Peripheral blood smear. Romanowsky-stained
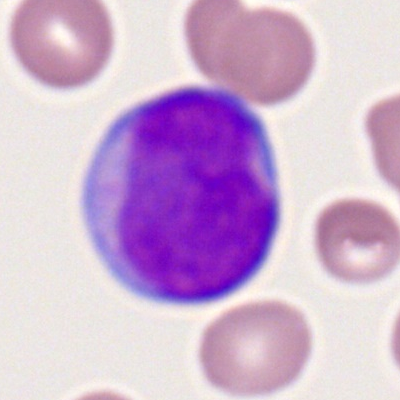Specimen: peripheral blood film.
Cell type: myeloid blast.
Lineage: myeloid.